Image size 250×250; bone marrow smear
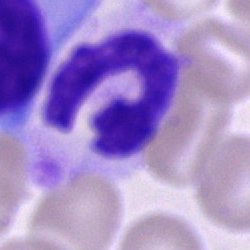{"cell_type": "band neutrophil", "lineage": "myeloid"}